Bone marrow aspirate smear — 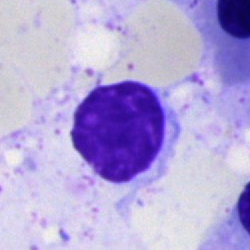

Showing a lymphocyte.